400×400 · peripheral blood smear · brightfield, 100× oil-immersion objective
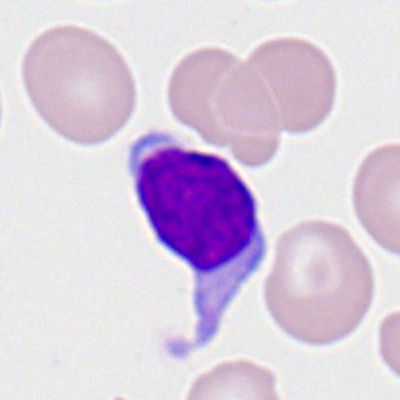Lymphocyte.